Cell of interest centered in the field; 250 by 250 pixels; bone marrow smear
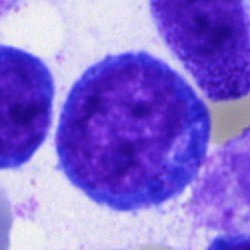Classification — proerythroblast.